Bone marrow smear.
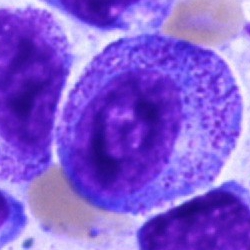Cell at the center identified as a progranulocyte.